MGG-stained. Bone marrow aspirate smear. Cropped around one cell:
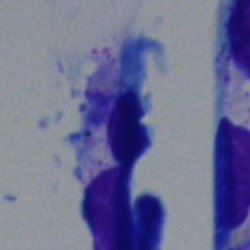
Q: What is shown here?
A: It is an artefact.